Peripheral blood film
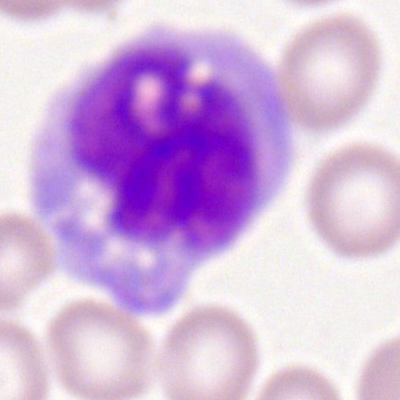 Classification — monocyte.